Bone marrow aspirate smear:
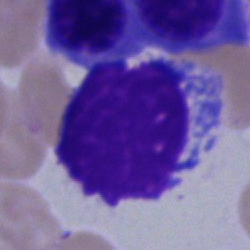
This is an artefact.